Bone marrow aspirate smear.
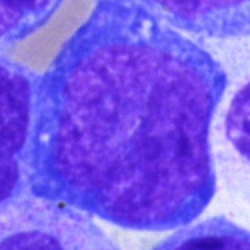Cell at the center identified as a blast.